Bone marrow smear.
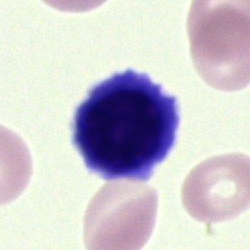

Cell type = normoblast.